Peripheral blood smear.
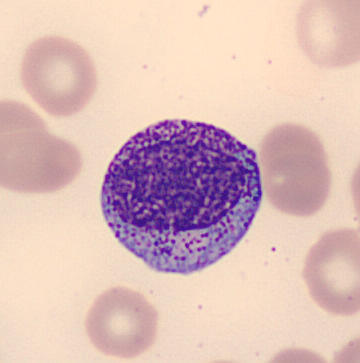
Morphology consistent with a progranulocyte.